Bone marrow smear:
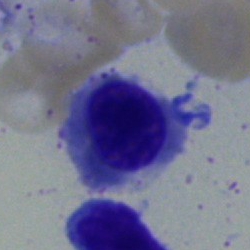 A nucleated red cell.